Bone marrow aspirate smear. Cropped around one cell. MGG-stained: 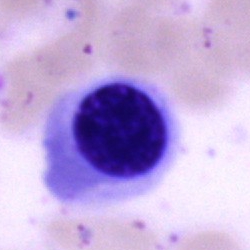The cell is nucleated red cell.